Bone marrow smear · brightfield microscopy, 40× oil immersion: 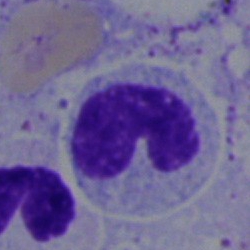

The cell shown is a band-form neutrophil.